Bone marrow aspirate smear — 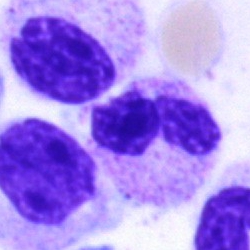 Q: Identify the cell.
A: It is a polymorphonuclear neutrophil.